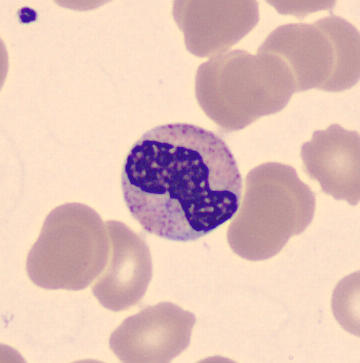 Impression — stab cell.